Bone marrow aspirate smear. Image size 250×250:
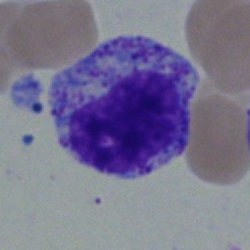
Morphological class = myelocyte.